Bone marrow aspirate smear.
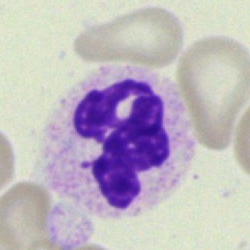
Morphological class: polymorphonuclear neutrophil.